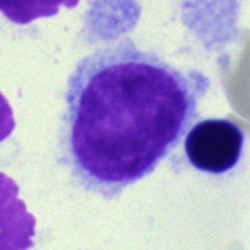
Bone marrow smear showing a hairy cell.